Bone marrow smear:
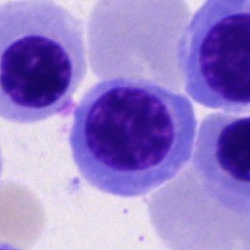The classification is nucleated red cell.